Cell of interest centered in the field; bone marrow smear — 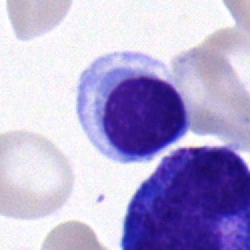Q: What cell is this?
A: This is a nucleated red cell.